Bone marrow smear — 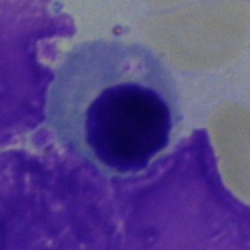
Morphology — erythroblast.